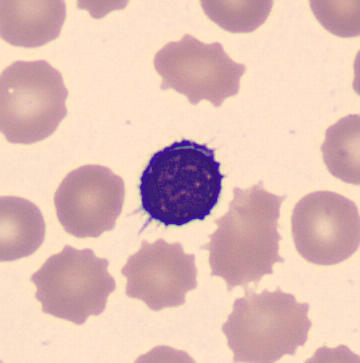Peripheral blood film; cell of interest centered in the field.

Morphological class = lymphocyte.